Bone marrow aspirate smear:
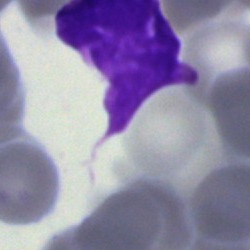

Showing an artefact.